Romanowsky stain · peripheral blood smear.
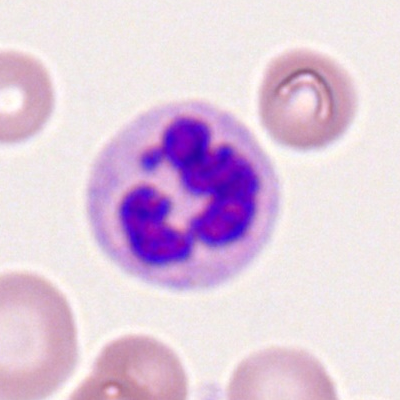
{"cell_type": "polymorphonuclear neutrophil"}